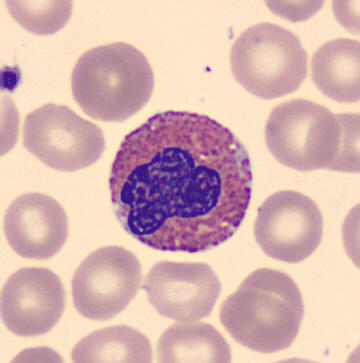

Q: What type of cell is this?
A: This is an eosinophilic granulocyte.